Single-cell crop. MGG-stained. Bone marrow smear: 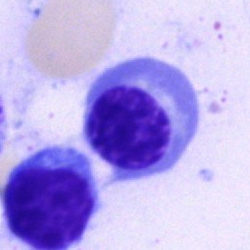{"cell_type": "erythroblast"}